Bone marrow aspirate smear:
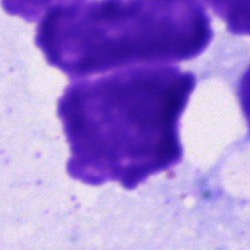This is an artefact.